Peripheral blood film
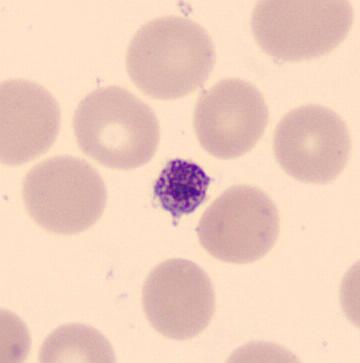

Classification — thrombocyte.